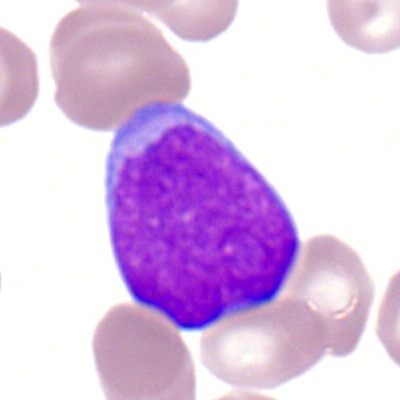
Q: What is the morphological classification of this cell?
A: It is a myeloid blast.